Peripheral blood smear:
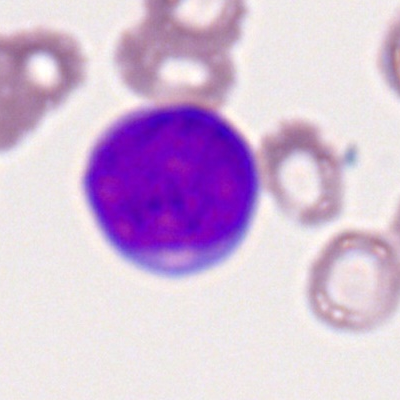 Q: What type of cell is this?
A: A myeloblast.